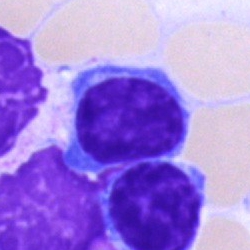This is a lymphocyte.